Field centered on one cell. Bone marrow aspirate smear. Brightfield, 40× oil-immersion objective
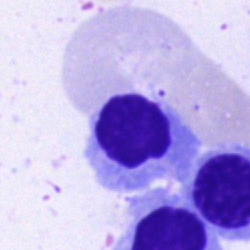 Cell type = nucleated red cell.